250×250 · bone marrow aspirate smear · cropped around one cell:
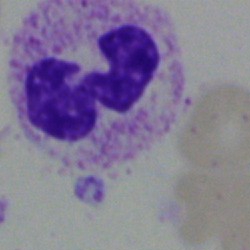 Classification — basophil.